Bone marrow aspirate smear · field centered on one cell
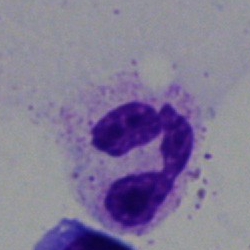
Specimen: bone marrow smear.
Cell: polymorphonuclear neutrophil.